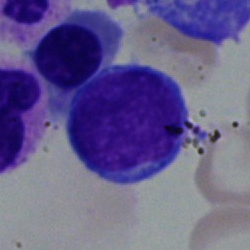 The cell type is lymphocyte.